Peripheral blood smear.
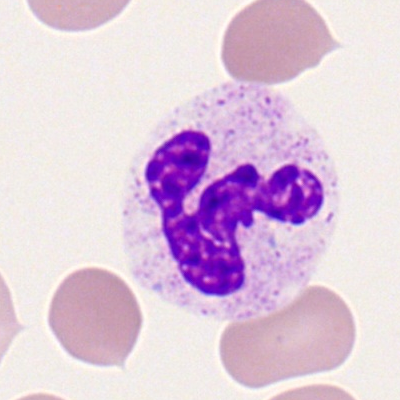 A polymorphonuclear neutrophil.